Bone marrow aspirate smear · image size 250×250:
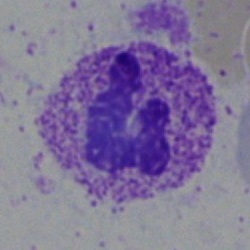Specimen: bone marrow smear.
Cell type: neutrophil (segmented).